Bone marrow aspirate smear — 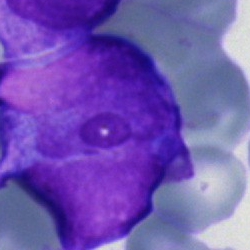
A blast cell.